Bone marrow smear — 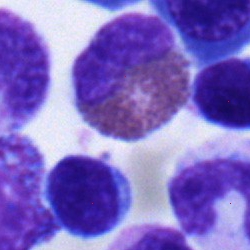 Impression → eosinophilic granulocyte.